Bone marrow smear — 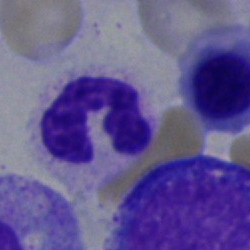Cell — segmented neutrophil.